Peripheral blood film — 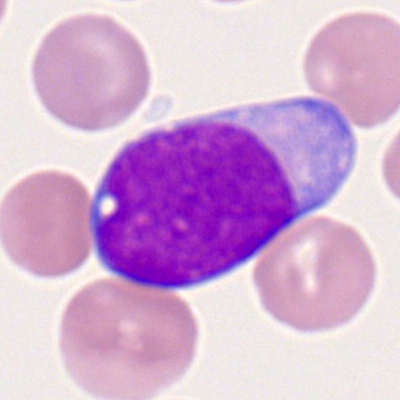 Morphology consistent with a myeloblast.